Bone marrow smear · cell of interest centered in the field · image size 250×250:
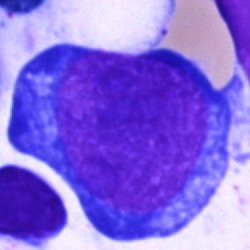Specimen: bone marrow smear.
Cell: pronormoblast.
Lineage: erythroid.